Bone marrow aspirate smear; May-Grünwald-Giemsa stain: 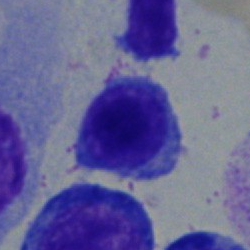 Q: Identify the cell.
A: It is a lymphocyte.